Bone marrow smear · 40× objective, oil immersion
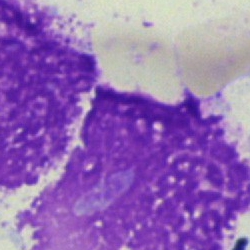
Specimen: bone marrow aspirate smear.
Morphological class: artifact.